Bone marrow aspirate smear; 250×250 — 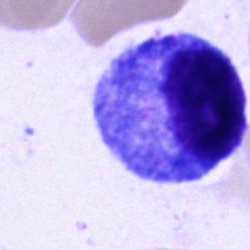The cell shown is a progranulocyte.